Bone marrow aspirate smear:
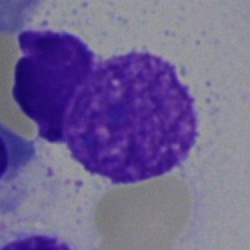
Cell type — artifact.